May-Grünwald-Giemsa stain · 250 by 250 pixels · bone marrow smear
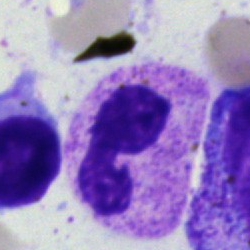 Q: What is shown here?
A: Polymorphonuclear neutrophil.